Bone marrow aspirate smear:
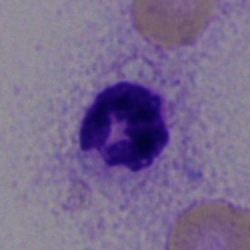
Classification — neutrophil (segmented).